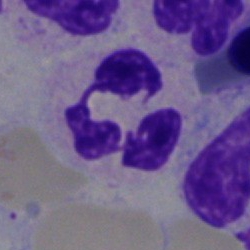Cell at the center identified as a polymorphonuclear neutrophil.